Brightfield, 40× oil-immersion objective; bone marrow aspirate smear.
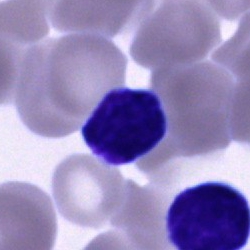Cell — lymphocyte.